Peripheral blood smear; 100× oil immersion; single-cell crop:
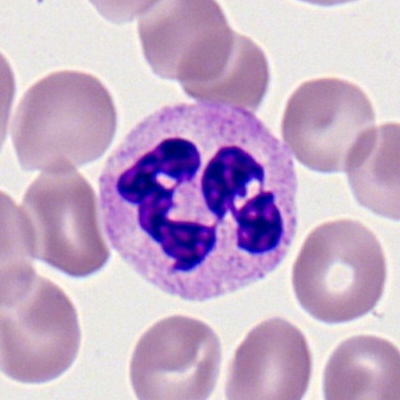Specimen: peripheral blood film.
Cell: segmented neutrophil.
Lineage: myeloid.